Single-cell crop · bone marrow smear.
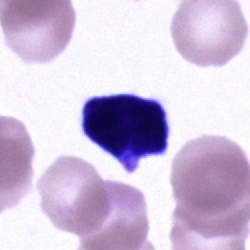

Classification — unidentifiable cell.